CellaVision DM96 · peripheral blood smear · MGG stain — 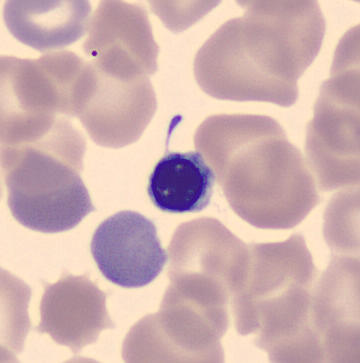

Impression → erythroblast.